May-Grünwald-Giemsa stain · bone marrow smear:
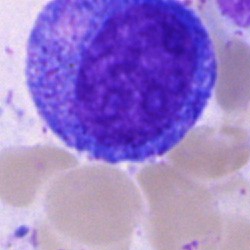
The cell shown is a promyelocyte.